Peripheral blood film; 400 by 400 pixels.
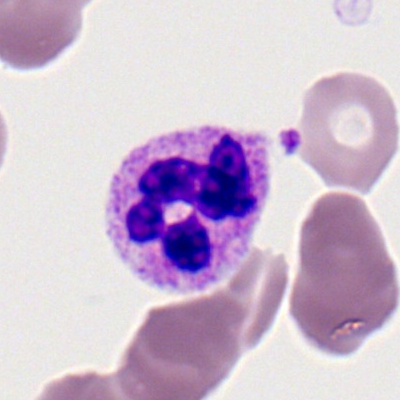
Q: What is the morphological classification of this cell?
A: It is a polymorphonuclear neutrophil.